May-Grünwald-Giemsa/Pappenheim stain · bone marrow smear · brightfield, 40× oil-immersion objective: 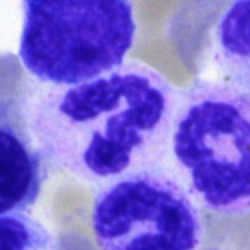 Q: Identify the cell.
A: A polymorphonuclear neutrophil.